Bone marrow aspirate smear.
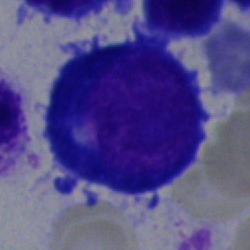

Cell = nucleated red blood cell.